Bone marrow aspirate smear. Cell of interest centered in the field.
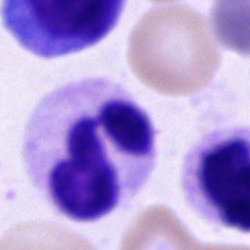 The cell shown is a polymorphonuclear neutrophil.